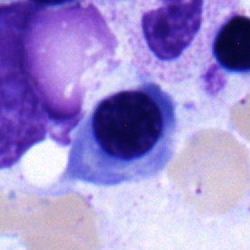
An erythroblast.